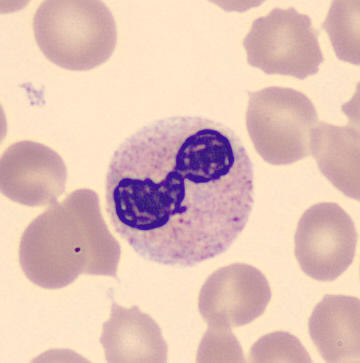

Impression — neutrophil (segmented).